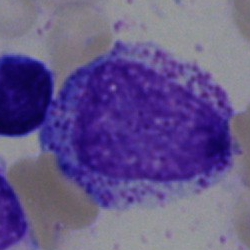 Bone marrow smear showing a myelocyte.